Bone marrow smear: 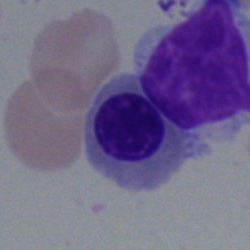
The cell type is nucleated red cell.